Bone marrow aspirate smear: 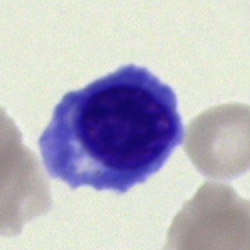 Morphological class: normoblast.